250 by 250 pixels. Bone marrow aspirate smear. 40× objective, oil immersion — 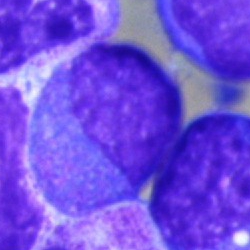Morphology → promyelocyte.